Brightfield, 40× oil-immersion objective. Bone marrow smear
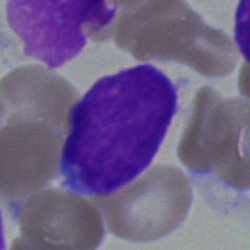 {"cell_type": "blast"}